MGG-stained; bone marrow smear:
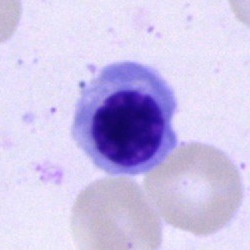Morphological class = erythroblast.